Bone marrow smear. May-Grünwald-Giemsa/Pappenheim stain: 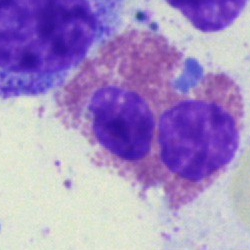

This is an eosinophil.